Bone marrow smear:
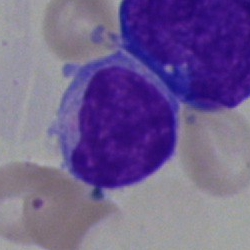
Cell type: lymphocyte.